Bone marrow aspirate smear · image size 250×250: 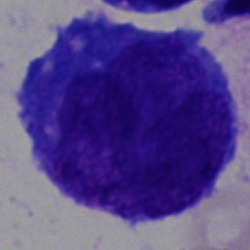

Cell at the center identified as a blast.